Image size 250×250; bone marrow aspirate smear — 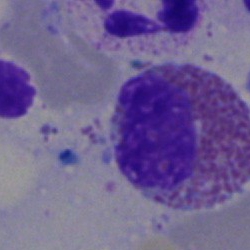 Cell — eosinophilic granulocyte.